Bone marrow aspirate smear: 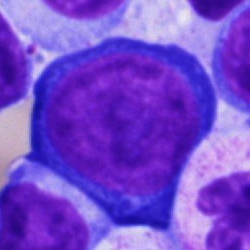

Morphology consistent with a proerythroblast.